Bone marrow aspirate smear.
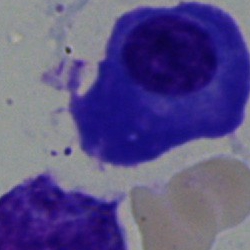 Showing a plasma cell.